Bone marrow smear · 250 by 250 pixels:
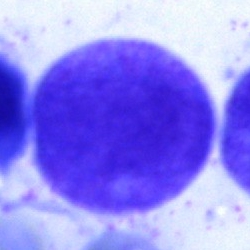Morphology → progranulocyte.